Bone marrow smear
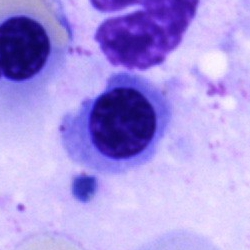Q: What is shown here?
A: Nucleated red cell.